40× objective, oil immersion. Bone marrow smear: 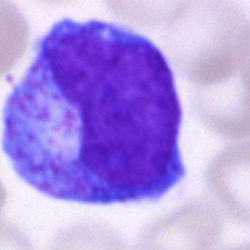

Q: Identify the cell.
A: This is a progranulocyte.